Bone marrow smear; MGG-stained.
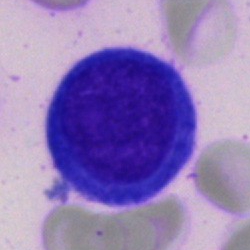 {"cell_type": "proerythroblast"}